Romanowsky stain. Peripheral blood smear. 400×400 px — 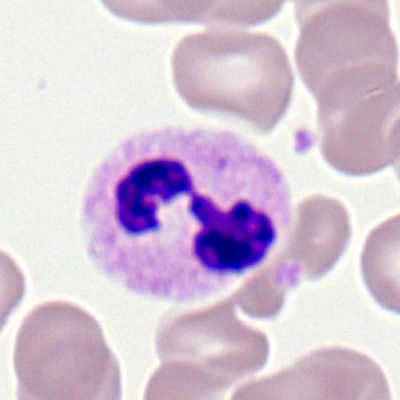
Segmented neutrophil.